Bone marrow smear. Image size 250×250. Brightfield microscopy, 40× oil immersion
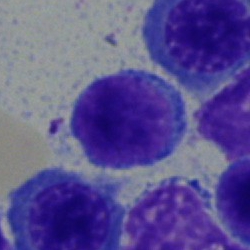
Cell type = lymphocyte.